Peripheral blood film:
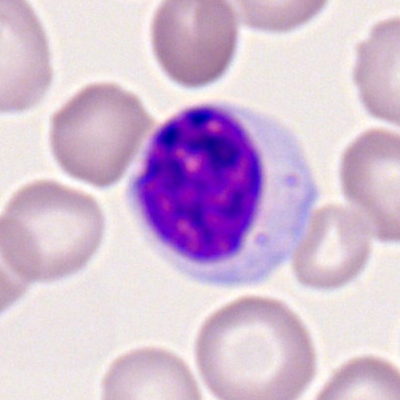Cell type — lymphocyte.